250 by 250 pixels · 40× oil immersion · bone marrow aspirate smear — 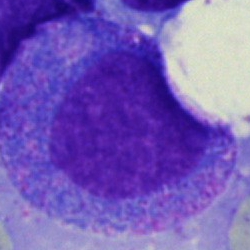Morphological class: promyelocyte.